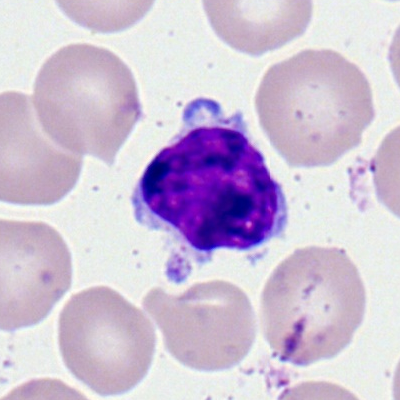
Peripheral blood smear showing a typical lymphocyte.